Bone marrow smear. 250×250 px:
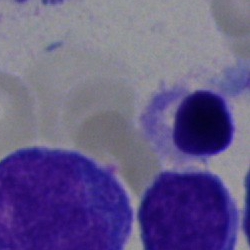 Showing a normoblast.